250×250 px; bone marrow smear: 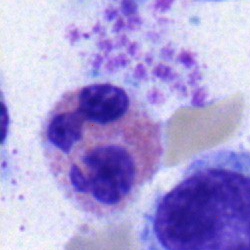Impression → eosinophil.